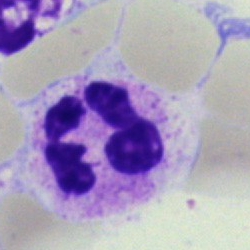Polymorphonuclear neutrophil.